Cropped around one cell. 250 by 250 pixels. Bone marrow aspirate smear
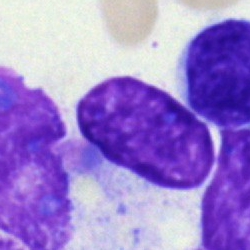Morphological class: artefact.